Bone marrow smear
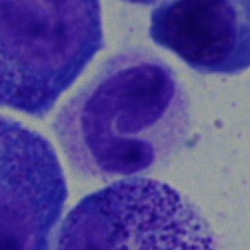
{"cell_type": "band neutrophil", "lineage": "myeloid"}